250×250; bone marrow aspirate smear.
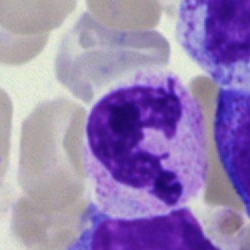

Morphological class: neutrophil (segmented).